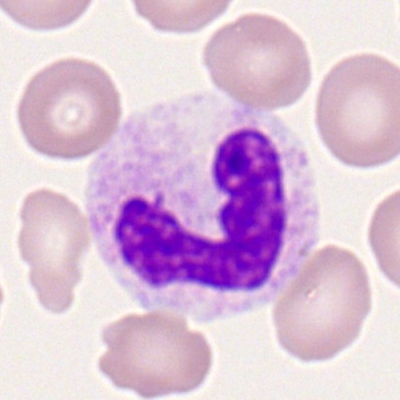 A band-form neutrophil on a peripheral blood smear.